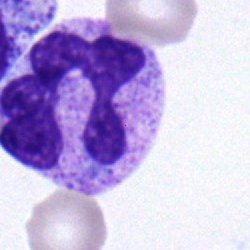Morphological class — segmented neutrophil.